Bone marrow aspirate smear.
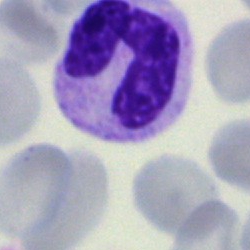 Q: What type of cell is this?
A: This is a neutrophil (band).